Bone marrow smear.
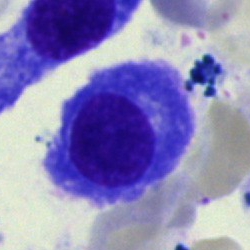 Morphology → plasmacyte.